May-Grünwald-Giemsa stain · bone marrow aspirate smear: 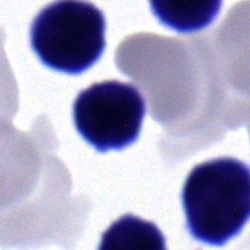
Showing a lymphocyte.